Peripheral blood smear. May Grünwald-Giemsa stain.
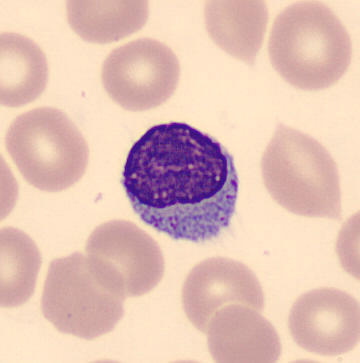
The cell shown is a lymphocyte.